Bone marrow aspirate smear — 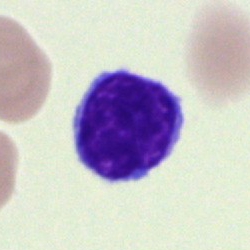 Q: What is shown here?
A: This is a lymphocyte.